Peripheral blood film — 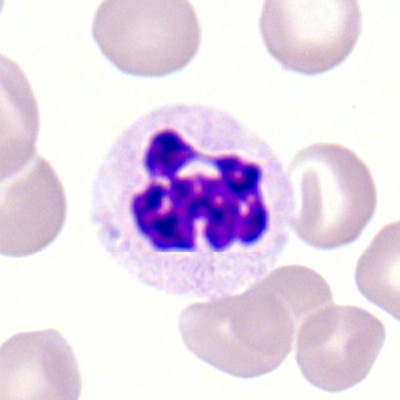Specimen: peripheral blood smear.
Classification: polymorphonuclear neutrophil.
Lineage: myeloid.